Bone marrow aspirate smear
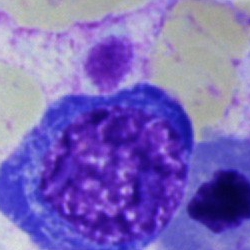The cell is erythroblast.